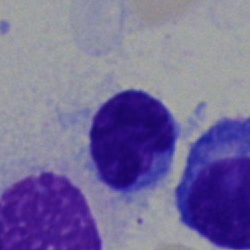
{"cell_type": "lymphocyte", "lineage": "lymphoid"}